Bone marrow aspirate smear · 40× objective, oil immersion.
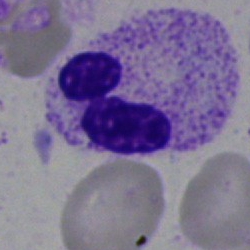

Impression → segmented neutrophil.